MGG-stained. Bone marrow smear. Cell of interest centered in the field — 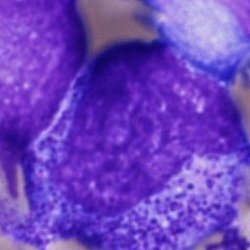
Morphology consistent with a promyelocyte.